Bone marrow smear — 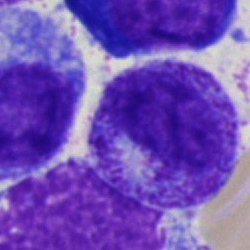Cell at the center identified as a myelocyte.